250×250. Bone marrow smear: 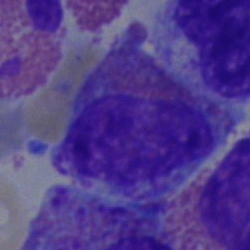
The cell shown is an eosinophil.